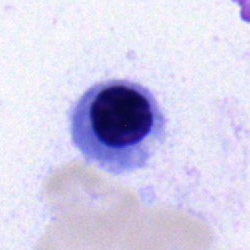

Cell: normoblast.